Bone marrow aspirate smear. Cell of interest centered in the field.
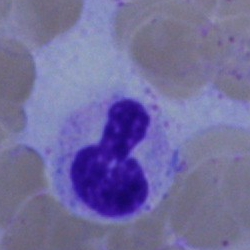

Q: What type of cell is this?
A: This is a neutrophil (segmented).